Bone marrow aspirate smear.
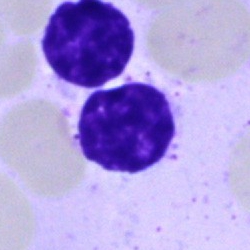

Q: What is shown here?
A: A lymphocyte.